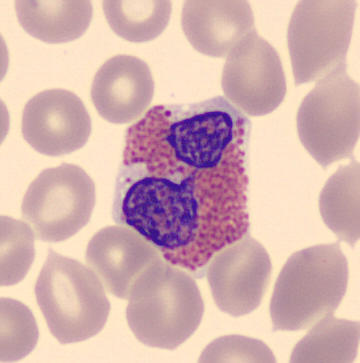
Q: Which cell type is shown here?
A: Eosinophil. Acquisition: Peripheral blood smear; cell of interest centered in the field.